Bone marrow aspirate smear
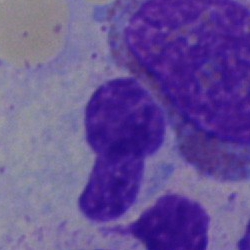
The cell shown is a band-form neutrophil.